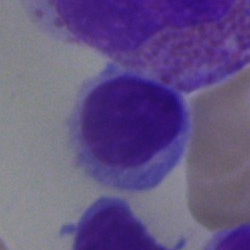
The cell shown is a lymphocyte.